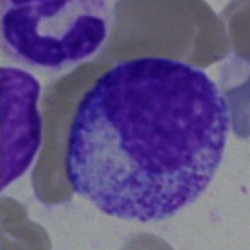

Cell at the center identified as a myelocyte.